Bone marrow smear; brightfield microscopy, 40× oil immersion; cropped around one cell: 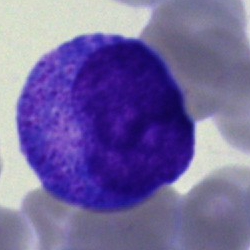The cell shown is a progranulocyte.